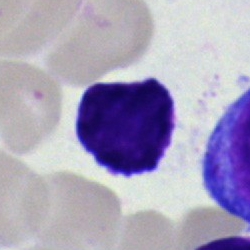
An artifact on a bone marrow smear.